Pappenheim-stained · bone marrow aspirate smear.
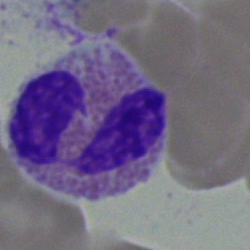

The morphological class is eosinophilic granulocyte.